Bone marrow smear: 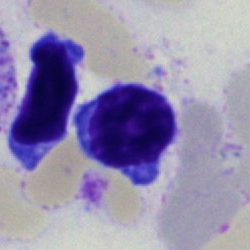Q: Which cell type is shown here?
A: A lymphocyte.